Cell of interest centered in the field. Image size 250×250. Bone marrow smear — 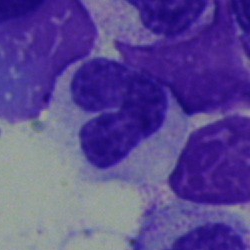Q: Which cell type is shown here?
A: A band-form neutrophil.